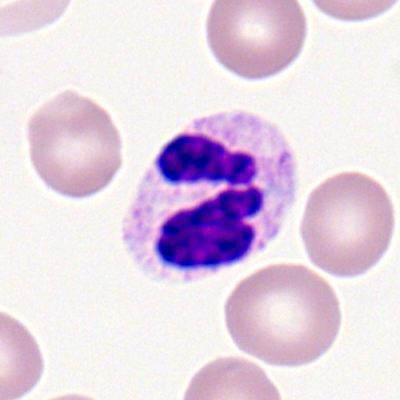 Morphology consistent with a segmented neutrophil.